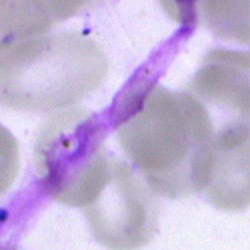Q: What is shown here?
A: An artifact.